Bone marrow aspirate smear · brightfield, 40× oil-immersion objective · cell of interest centered in the field:
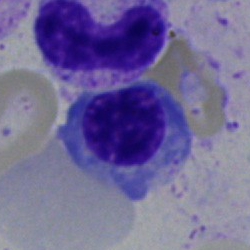A normoblast.